Bone marrow aspirate smear. Brightfield, 40× oil-immersion objective — 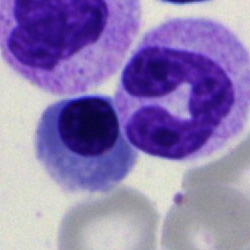Cell type: neutrophil (segmented).